May-Grünwald-Giemsa/Pappenheim stain; bone marrow smear:
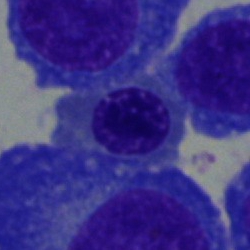
Cell type — normoblast.